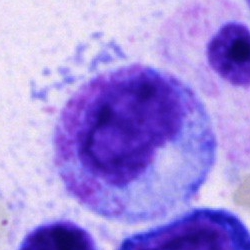Morphological class = promyelocyte.